250×250; bone marrow smear; cropped around one cell.
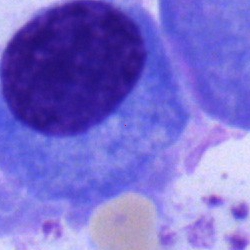The morphological class is plasma cell.